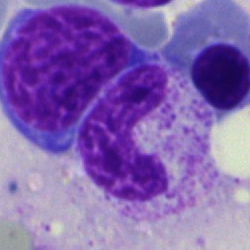 Specimen: bone marrow aspirate smear.
Morphological class: neutrophil (band).